Bone marrow aspirate smear
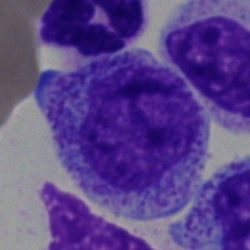

Cell — myelocyte.